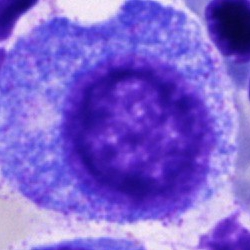Showing a progranulocyte.